Peripheral blood film.
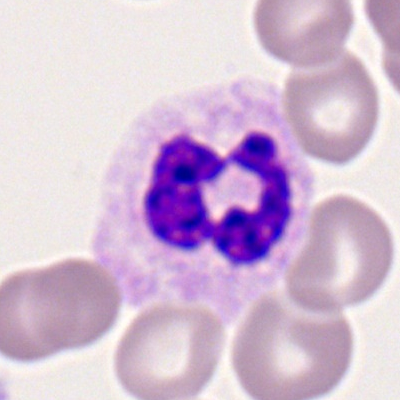 This is a polymorphonuclear neutrophil.